May-Grünwald-Giemsa stain. Bone marrow smear — 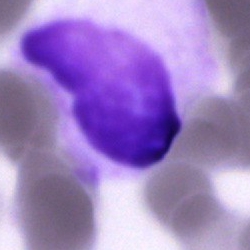 Impression — unidentifiable cell.